Bone marrow aspirate smear · 250 by 250 pixels: 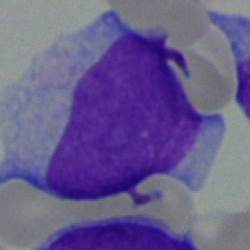

Q: What cell is this?
A: Blast.